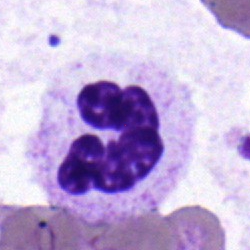

Bone marrow aspirate smear, cell at the center — segmented neutrophil.